40× objective, oil immersion · 250 by 250 pixels · bone marrow smear — 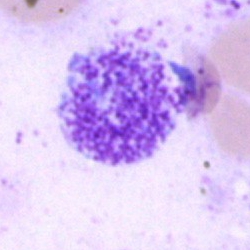 An artefact.